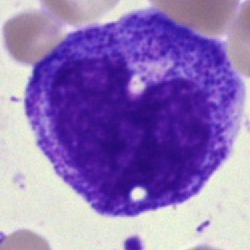

Cell at the center identified as a metamyelocyte.